Bone marrow aspirate smear.
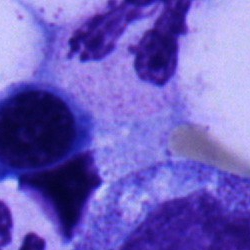Morphology consistent with a neutrophil (segmented).